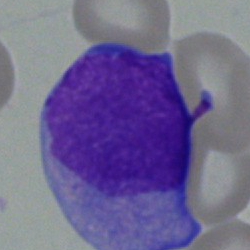A blast.